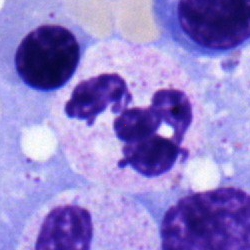 Classification = segmented neutrophil.